Romanowsky-stained · field centered on one cell · peripheral blood smear: 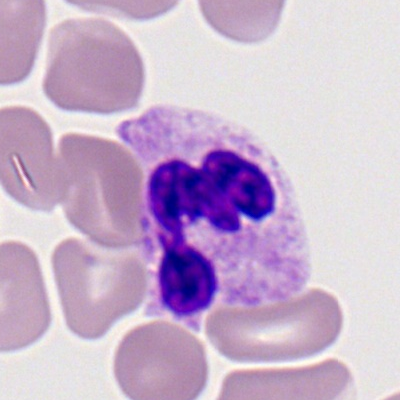 This is a polymorphonuclear neutrophil.